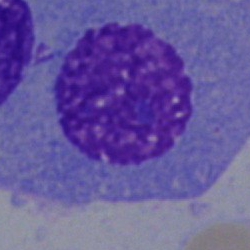
Specimen: bone marrow aspirate smear.
Cell type: plasmacyte.